May-Grünwald-Giemsa stain. Bone marrow aspirate smear: 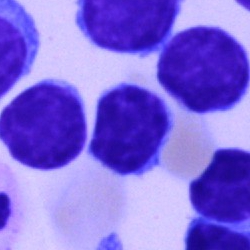 The classification is lymphocyte.